Bone marrow aspirate smear.
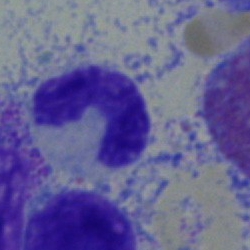 Q: What is shown here?
A: It is a band neutrophil.